250 by 250 pixels · bone marrow aspirate smear · single-cell crop.
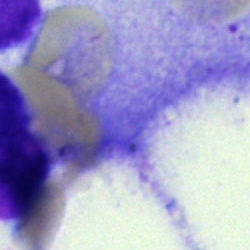

Q: What is shown here?
A: It is an artefact.